Bone marrow smear
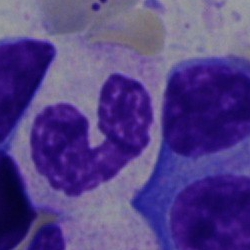This is a stab cell.